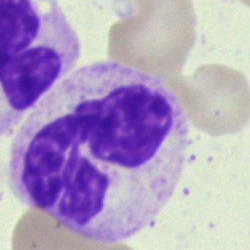Impression — segmented neutrophil.